Bone marrow aspirate smear:
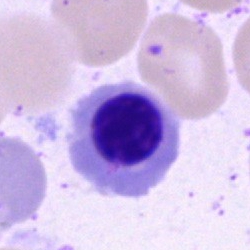 Specimen: bone marrow smear.
Cell: nucleated red blood cell.
Lineage: erythroid.